Bone marrow aspirate smear · MGG-stained.
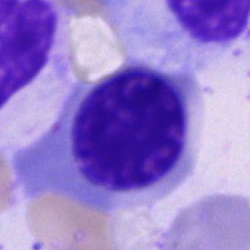
A normoblast.